Peripheral blood smear; cell of interest centered in the field.
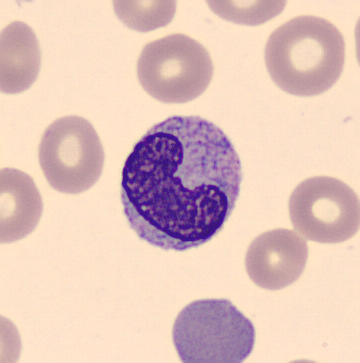Identified as a metamyelocyte.